Bone marrow smear · 250×250:
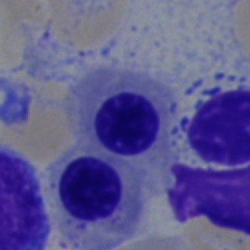
Q: Which cell type is shown here?
A: This is a nucleated red blood cell.